Bone marrow aspirate smear: 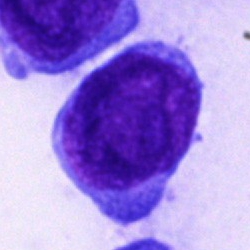
Cell at the center identified as a blast.